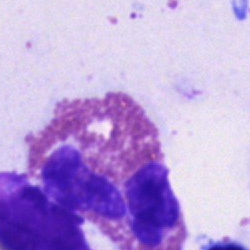 This is an eosinophil.